Bone marrow aspirate smear: 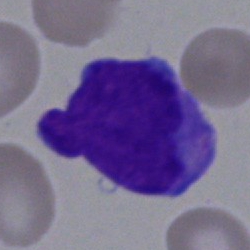A blast.